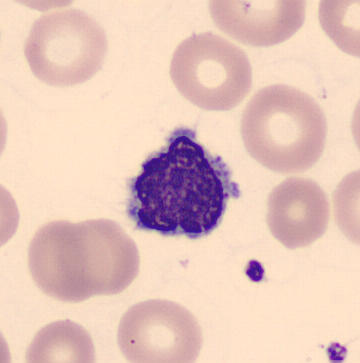The cell is lymphocyte.